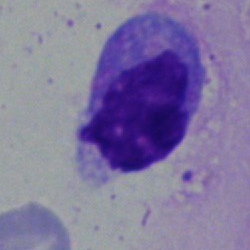Q: What cell is this?
A: Monocyte.